Bone marrow smear — 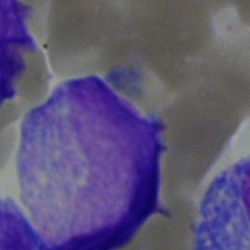

The morphological class is blast cell.